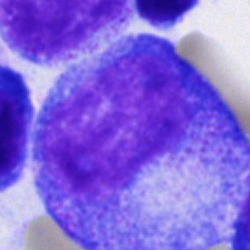 Specimen: bone marrow aspirate smear.
Classification: progranulocyte.
Lineage: myeloid.